Bone marrow smear.
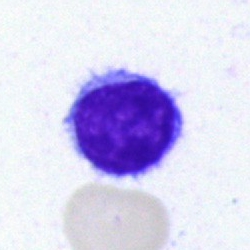

The morphological class is lymphocyte.